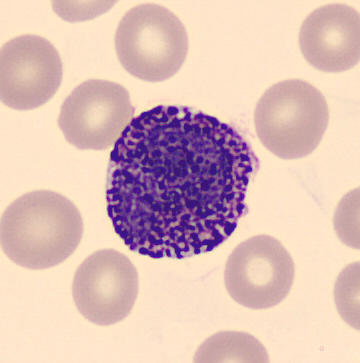 Preparation: CellaVision DM96. Single-cell crop. Peripheral blood film. Q: What type of cell is this?
A: This is a basophil.